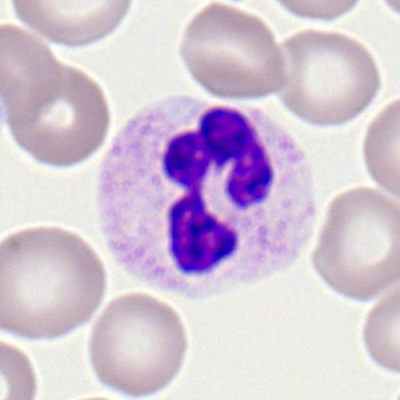Morphological class — polymorphonuclear neutrophil.